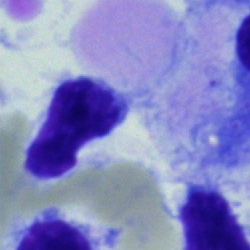

Specimen: bone marrow smear.
Classification: lymphocyte.
Lineage: lymphoid.